Peripheral blood smear · 400 by 400 pixels:
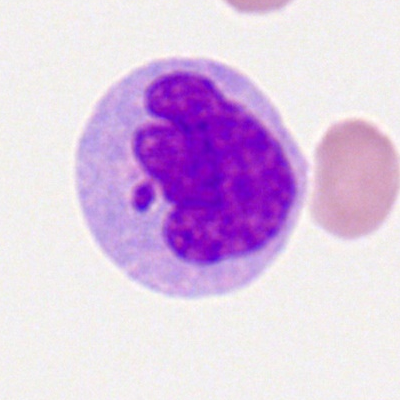

Cell type — monocyte.